Bone marrow aspirate smear
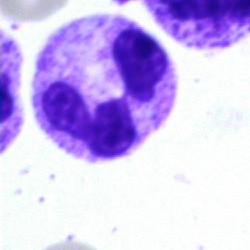

Q: Identify the cell.
A: A segmented neutrophil.